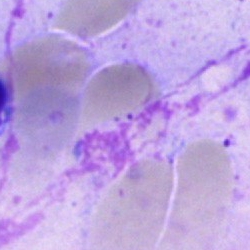
Impression → artefact.